Bone marrow smear:
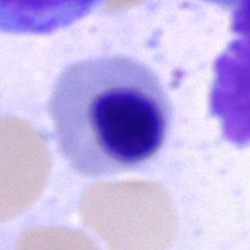
Classification — nucleated red blood cell.